Cell of interest centered in the field; bone marrow smear
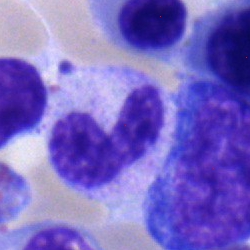

Morphology — neutrophil (band).